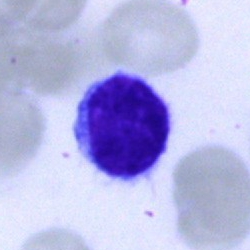Impression — lymphocyte.